Single-cell crop; May-Grünwald-Giemsa stain; bone marrow smear: 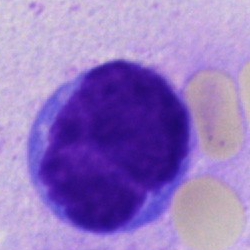

Q: What is shown here?
A: Blast cell.